Bone marrow smear; 250×250 — 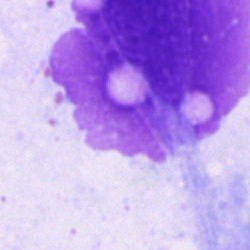

Specimen: bone marrow aspirate smear.
Cell type: artifact.